Bone marrow aspirate smear — 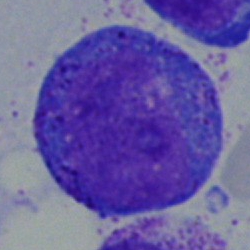Progranulocyte.